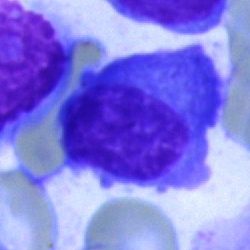
Specimen: bone marrow smear.
Cell type: plasmacyte.
Lineage: lymphoid.